Bone marrow smear: 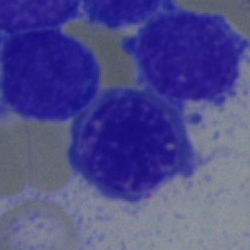
Q: What is shown here?
A: This is a lymphocyte.